Bone marrow aspirate smear
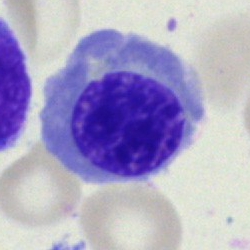
A nucleated red blood cell.